250 by 250 pixels; bone marrow smear
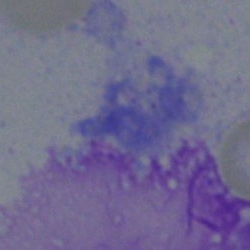Q: What is shown here?
A: Artifact.